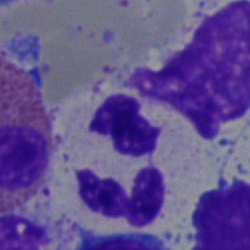 Single-cell crop from a bone marrow smear: polymorphonuclear neutrophil.